250×250 · bone marrow smear: 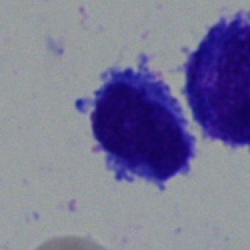 The cell is lymphocyte.